Peripheral blood smear:
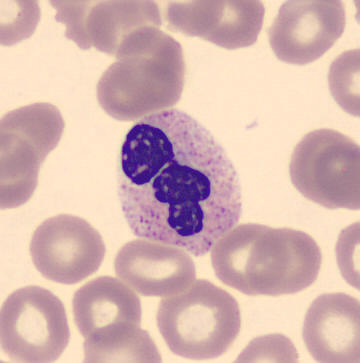 Q: What cell is this?
A: This is a segmented neutrophil.